Bone marrow smear.
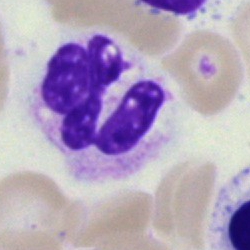 This is a neutrophil (segmented).